Bone marrow smear · 250 by 250 pixels · May-Grünwald-Giemsa/Pappenheim stain.
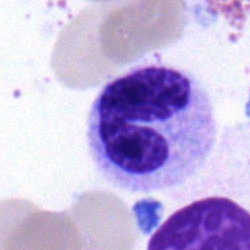
{"cell_type": "nucleated red cell"}